Cell of interest centered in the field · bone marrow smear · 250 by 250 pixels:
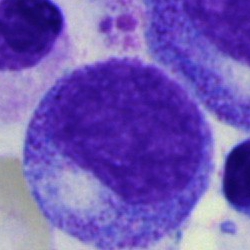Classification: promyelocyte.